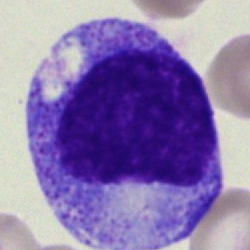The classification is progranulocyte.